Bone marrow aspirate smear
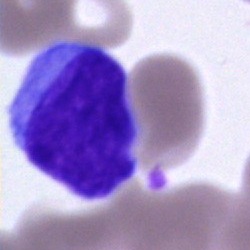Q: Which cell type is shown here?
A: It is a blast cell.